Bone marrow smear: 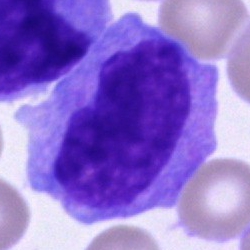

Q: Which cell type is shown here?
A: This is a blast.